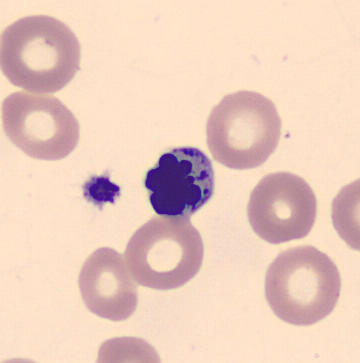
Acquisition: Peripheral blood smear. Automated cell imaging (CellaVision DM96).
The cell is erythroblast.